Bone marrow smear: 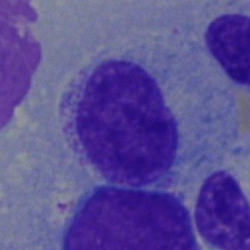

Myelocyte.